Peripheral blood film
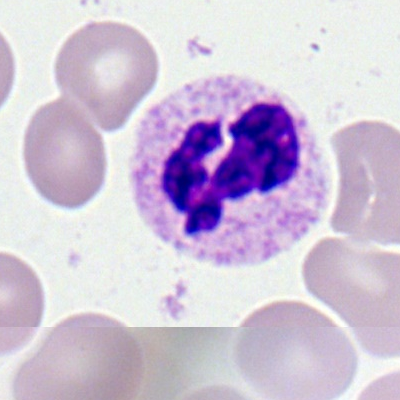 Morphology — segmented neutrophil.